Bone marrow smear
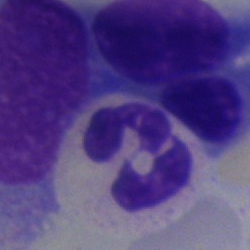 {"cell_type": "neutrophil (segmented)"}